Bone marrow aspirate smear
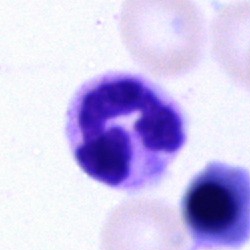
Morphology consistent with a polymorphonuclear neutrophil.